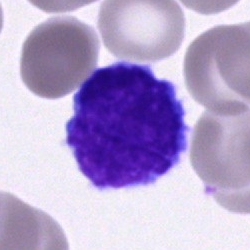Specimen: bone marrow aspirate smear.
Cell: lymphocyte.